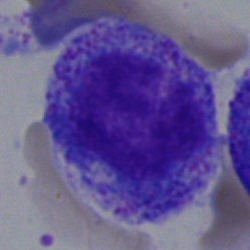
Q: What is the morphological classification of this cell?
A: This is a progranulocyte.